Bone marrow aspirate smear:
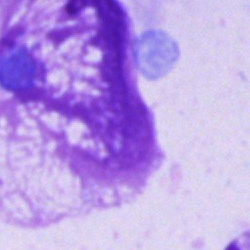

Morphology → artifact.